250×250. MGG-stained. Bone marrow aspirate smear.
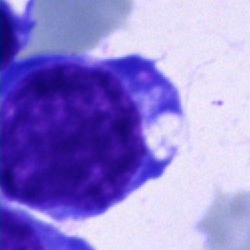 Showing a blast.